40× objective, oil immersion. May-Grünwald-Giemsa/Pappenheim stain. Bone marrow smear
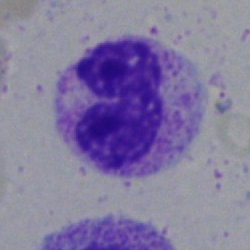
{"cell_type": "band-form neutrophil", "lineage": "myeloid"}